Bone marrow smear
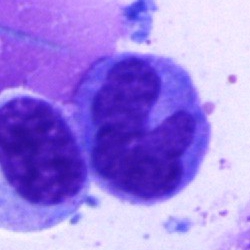 {"cell_type": "monocyte"}